Bone marrow smear.
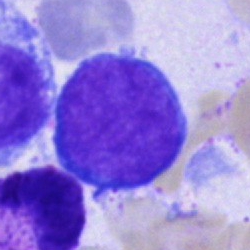
The morphological class is proerythroblast.